Cell of interest centered in the field; bone marrow smear; brightfield, 40× oil-immersion objective:
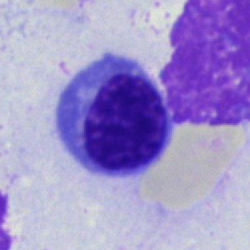 Q: What cell is this?
A: It is a nucleated red cell.